MGG-stained. Bone marrow aspirate smear: 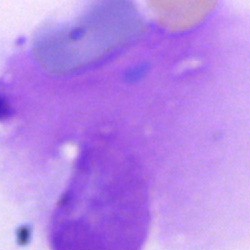 The classification is artifact.